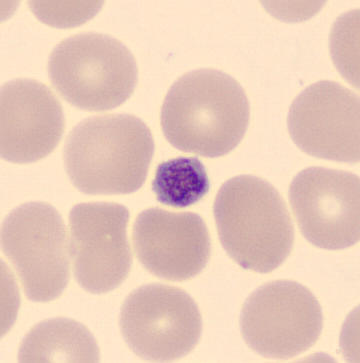

Cell type: platelet.